May-Grünwald-Giemsa stain · bone marrow aspirate smear · brightfield microscopy, 40× oil immersion — 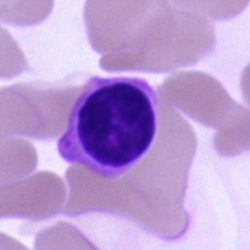 Impression — unidentifiable cell.